100× oil immersion, 14.14 px/µm · Romanowsky stain · peripheral blood smear — 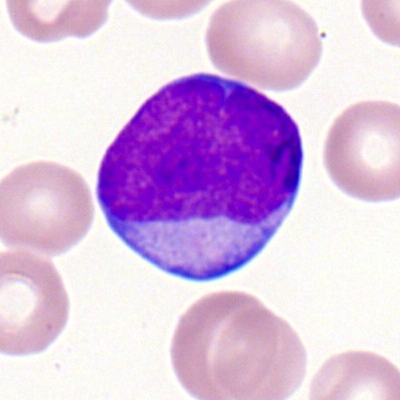
Specimen: peripheral blood film.
Cell type: myeloid blast.
Lineage: myeloid.